Bone marrow smear. 250×250 px.
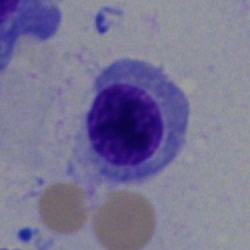

Morphological class = erythroblast.